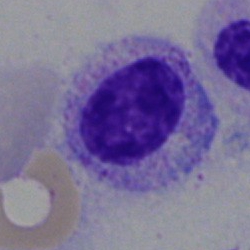

Cell type — myelocyte.